Bone marrow smear · brightfield microscopy, 40× oil immersion.
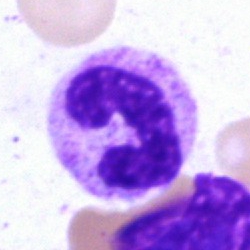
Showing a neutrophil (band).